Bone marrow smear
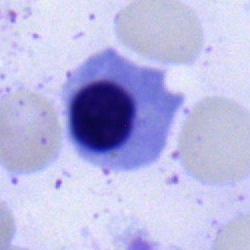

Nucleated red blood cell.